Bone marrow aspirate smear.
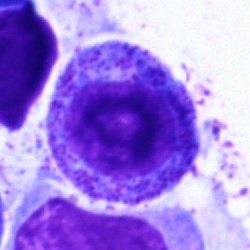
Morphology — promyelocyte.